Bone marrow smear: 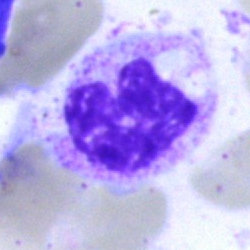
Specimen: bone marrow aspirate smear.
Cell type: neutrophil (segmented).